Bone marrow aspirate smear; 250 by 250 pixels; cropped around one cell — 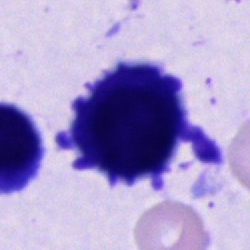
Q: What cell is this?
A: Unidentifiable cell.